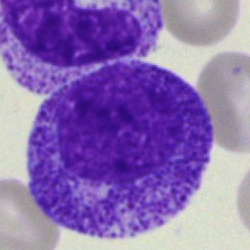
Q: What type of cell is this?
A: It is a promyelocyte.